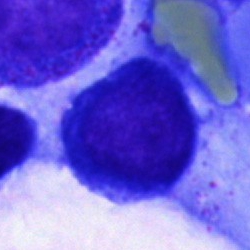
Specimen: bone marrow aspirate smear.
Cell: lymphocyte.